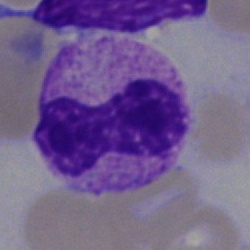 Showing a stab cell.